Peripheral blood film.
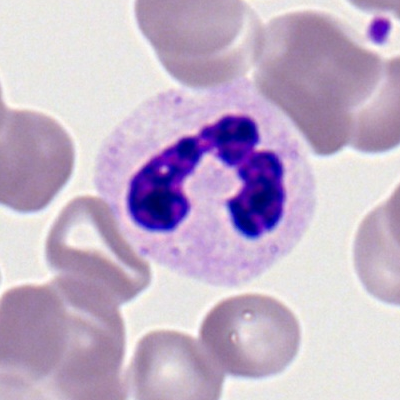 Classification — neutrophil (segmented).